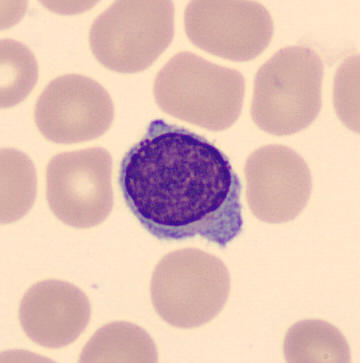Specimen: peripheral blood smear.
Cell type: lymphocyte.
Lineage: lymphoid.